100× oil immersion; 400 by 400 pixels; peripheral blood smear
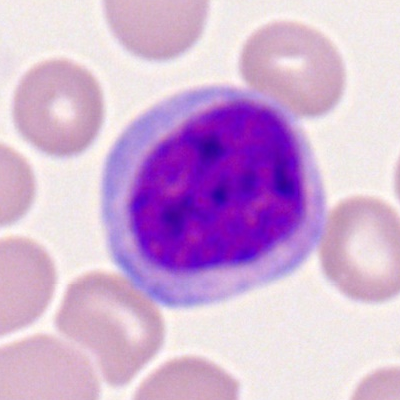 Specimen: peripheral blood smear.
Cell: monocyte.
Lineage: myeloid.